Cell of interest centered in the field; 40× objective, oil immersion; bone marrow smear: 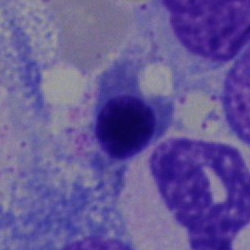

Erythroblast.